Bone marrow aspirate smear · 250×250 px — 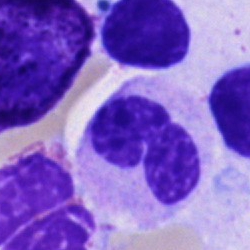

Cell — neutrophil (segmented).